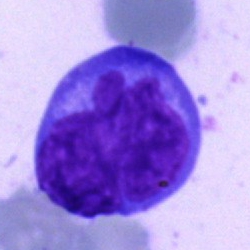Cell = blast.